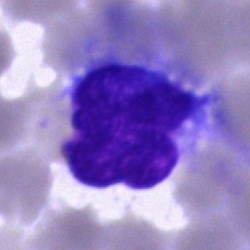 Morphological class = blast.